Bone marrow smear: 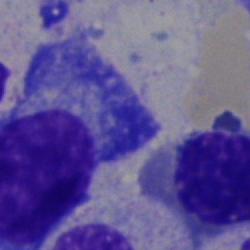 Plasma cell.